Bone marrow smear:
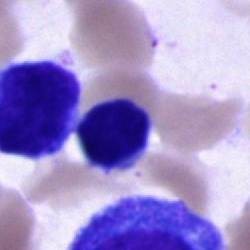

Cell — unidentifiable cell.